Bone marrow aspirate smear.
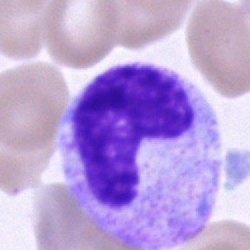 A metamyelocyte.